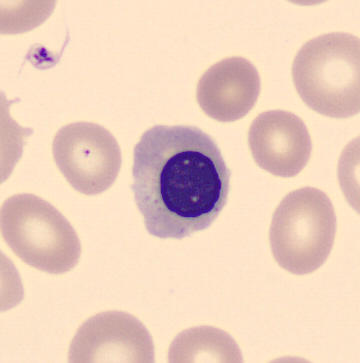
Q: What type of cell is this?
A: A normoblast.
Acquisition: Peripheral blood film; field centered on one cell.